Bone marrow aspirate smear:
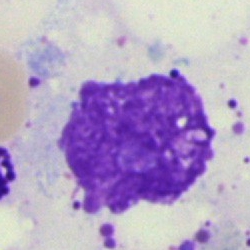 Q: What is shown here?
A: An artifact.